Cropped around one cell · bone marrow smear:
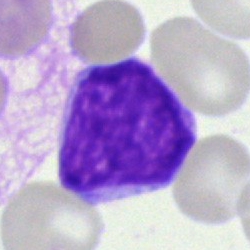

Specimen: bone marrow aspirate smear.
Cell type: blast.